Bone marrow smear · 40× objective, oil immersion
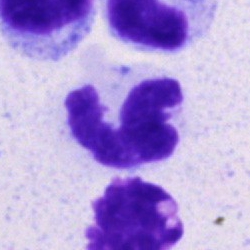
Q: What type of cell is this?
A: It is a segmented neutrophil.